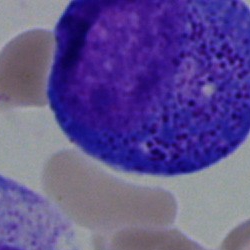

Cell: promyelocyte.